Bone marrow smear
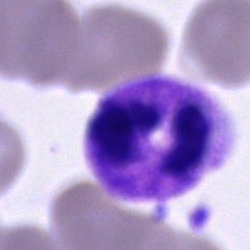
Classification = segmented neutrophil.